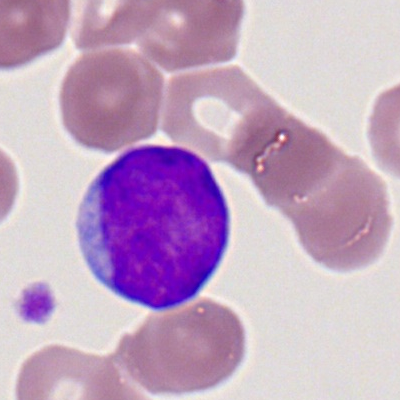 A myeloblast on a peripheral blood smear.